Bone marrow aspirate smear
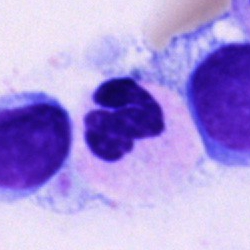
Cell = polymorphonuclear neutrophil.